Bone marrow aspirate smear
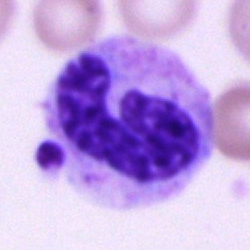
Morphology → band neutrophil.